40× objective, oil immersion. May-Grünwald-Giemsa/Pappenheim stain. Bone marrow smear: 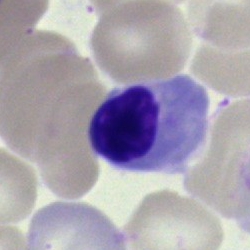Q: Identify the cell.
A: Erythroblast.